Peripheral blood film — 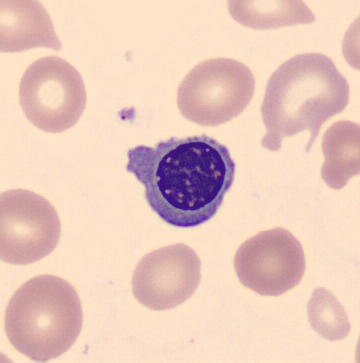 Specimen: peripheral blood film.
Cell: erythroblast.